Bone marrow aspirate smear. Single-cell crop. 250×250:
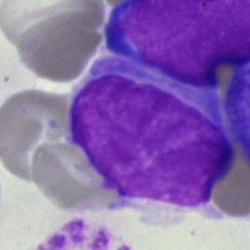Morphological class = blast.